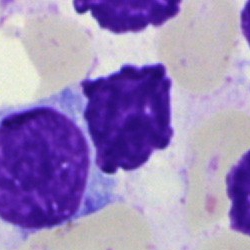Q: What is shown here?
A: It is an artefact.